May-Grünwald-Giemsa/Pappenheim stain; bone marrow smear.
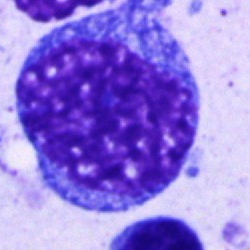

Specimen: bone marrow smear.
Morphological class: blast cell.